Bone marrow smear. MGG-stained:
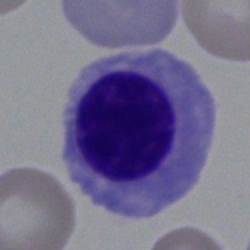
Cell = nucleated red cell.